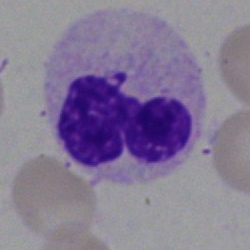 Classification: neutrophil (segmented).